Image size 250×250. Bone marrow smear. Brightfield microscopy, 40× oil immersion — 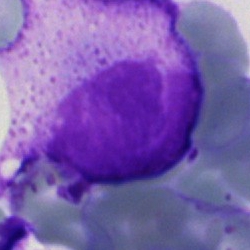
Cell = blast.